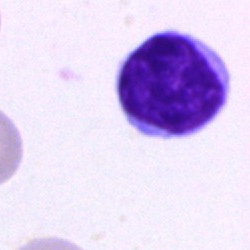

A lymphocyte.